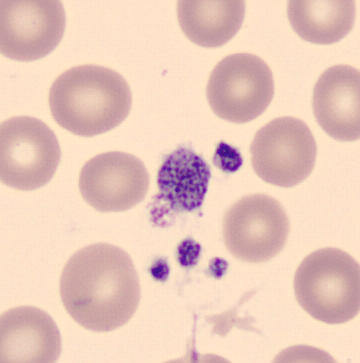Preparation: CellaVision DM96. Specimen: peripheral blood smear.
Classification: platelet.